Bone marrow smear. Brightfield, 40× oil-immersion objective.
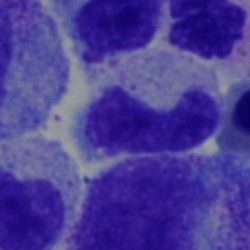
Impression — band neutrophil.